Bone marrow aspirate smear:
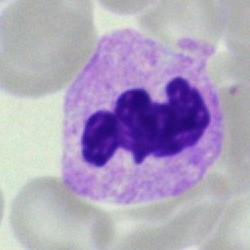 Cell = neutrophil (segmented).